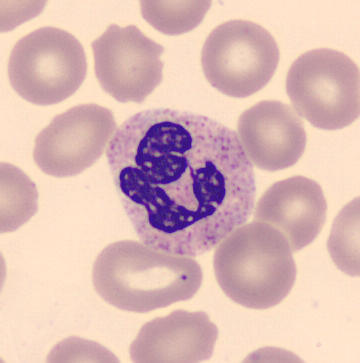Peripheral blood film. This is a polymorphonuclear neutrophil.